Bone marrow smear
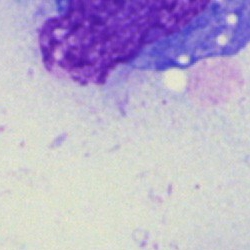 Q: What is shown here?
A: It is an artifact.